Bone marrow smear; 40× objective, oil immersion; Pappenheim-stained:
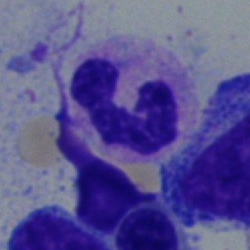Specimen: bone marrow aspirate smear.
Cell: polymorphonuclear neutrophil.
Lineage: myeloid.